400 by 400 pixels. Romanowsky stain. Peripheral blood smear:
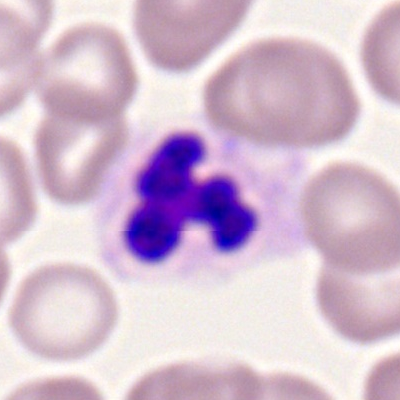

A neutrophil (segmented).